Bone marrow smear: 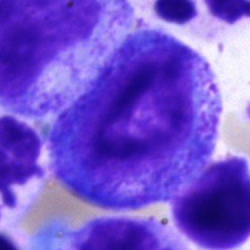
Promyelocyte.